Bone marrow smear
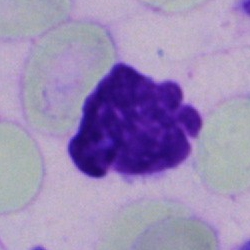
The cell shown is an artifact.